Bone marrow aspirate smear
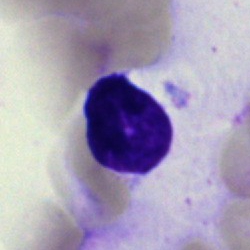

Q: What is shown here?
A: An artefact.